Single-cell crop. Bone marrow aspirate smear:
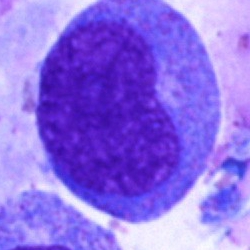Impression → progranulocyte.